Bone marrow aspirate smear: 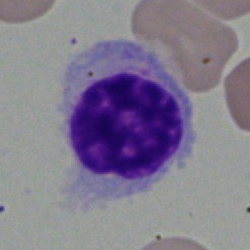 Classification — lymphocyte.